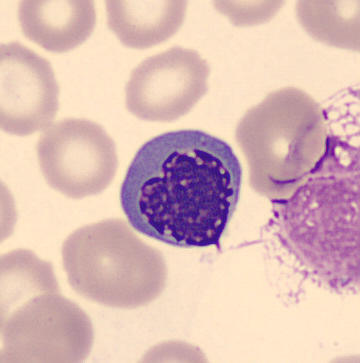 A nucleated red blood cell.
Preparation: Peripheral blood film.